Bone marrow smear
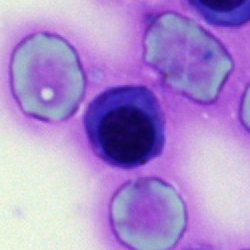This is a nucleated red blood cell.